250 by 250 pixels. 40× objective, oil immersion. Bone marrow smear — 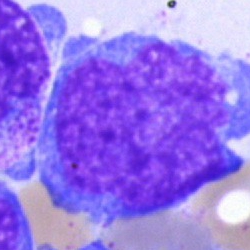
Q: What type of cell is this?
A: This is a blast.